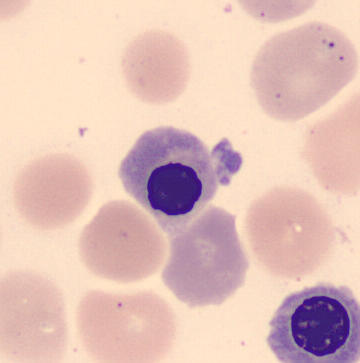 Cell type = nucleated red blood cell.